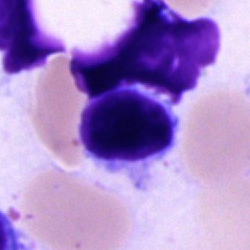

Cell at the center identified as a lymphocyte.